Pappenheim-stained · bone marrow smear · image size 250×250
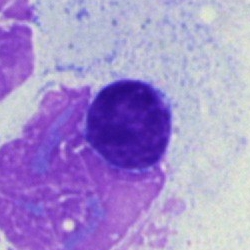

Morphology — artefact.